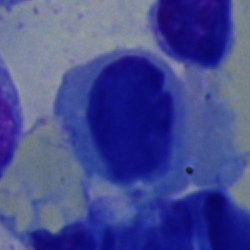Specimen: bone marrow aspirate smear.
Classification: nucleated red cell.
Lineage: erythroid.